MGG-stained; bone marrow aspirate smear — 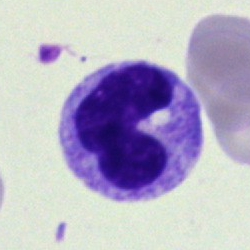
Morphology consistent with a stab cell.